Cell of interest centered in the field; bone marrow smear
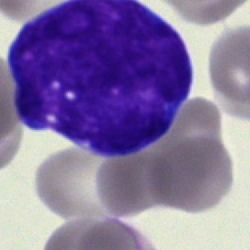 Cell type: blast.